Peripheral blood film
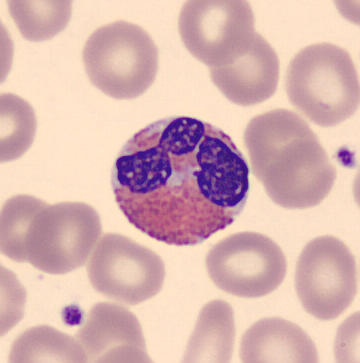

Specimen: peripheral blood film.
Cell: eosinophilic granulocyte.
Lineage: myeloid.